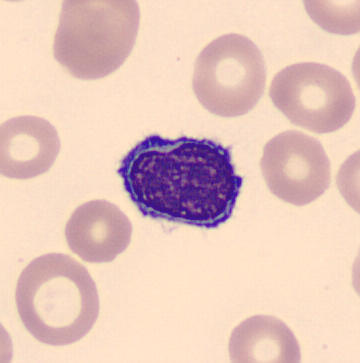
Specimen: peripheral blood film.
Cell: lymphocyte.
Lineage: lymphoid.